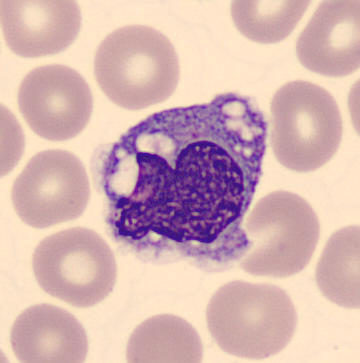Peripheral blood film.
{"cell_type": "monocyte"}